Bone marrow smear · cell of interest centered in the field: 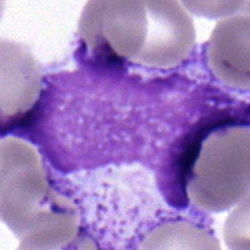Morphology — myelocyte.